Bone marrow aspirate smear · brightfield microscopy, 40× oil immersion · Pappenheim-stained — 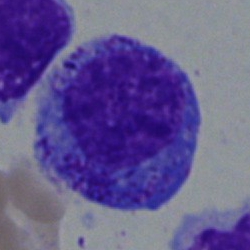Morphological class: promyelocyte.